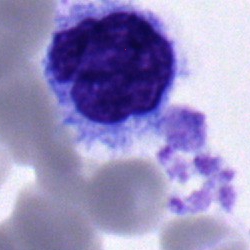

Morphology — monocyte.